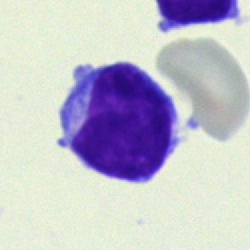

{"cell_type": "lymphocyte"}